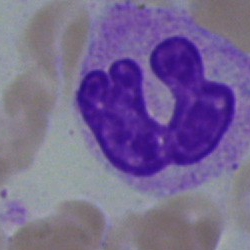Q: What type of cell is this?
A: A monocyte.